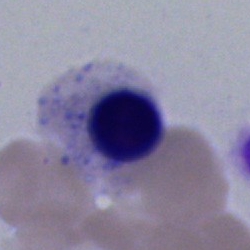Specimen: bone marrow smear.
Classification: normoblast.
Lineage: erythroid.